Bone marrow smear
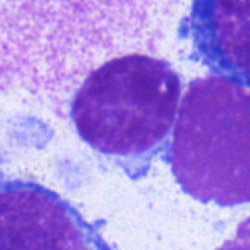The cell type is lymphocyte.